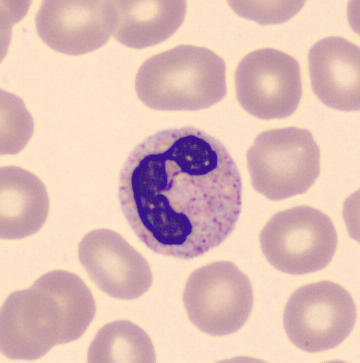 Morphology consistent with a segmented neutrophil.